Bone marrow smear
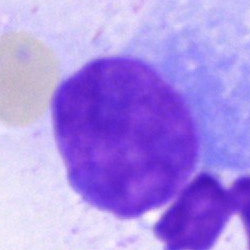Specimen: bone marrow smear.
Classification: plasmacyte.